Bone marrow aspirate smear — 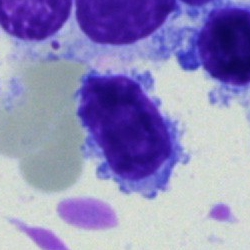

Q: Identify the cell.
A: Lymphocyte.